Bone marrow smear.
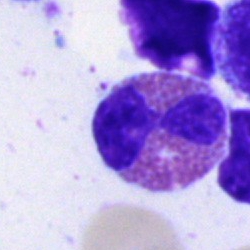 Specimen: bone marrow smear.
Cell: eosinophil.